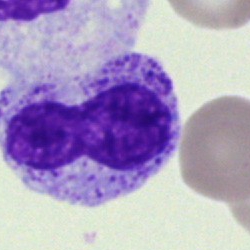 Impression — polymorphonuclear neutrophil.